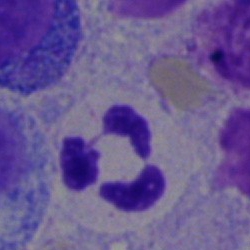

Q: What is shown here?
A: A neutrophil (segmented).